Single-cell crop. Peripheral blood smear
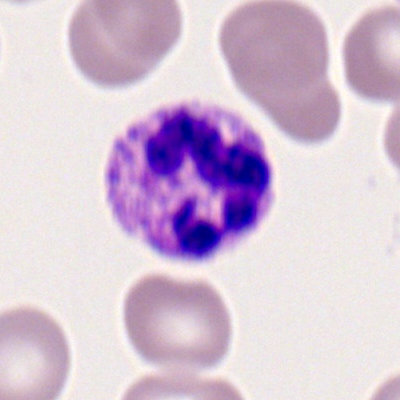
The cell type is neutrophil (segmented).